Bone marrow smear; 250 by 250 pixels; field centered on one cell — 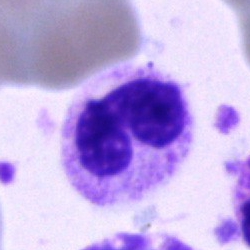
Morphology consistent with a polymorphonuclear neutrophil.